100× objective, oil immersion · peripheral blood smear — 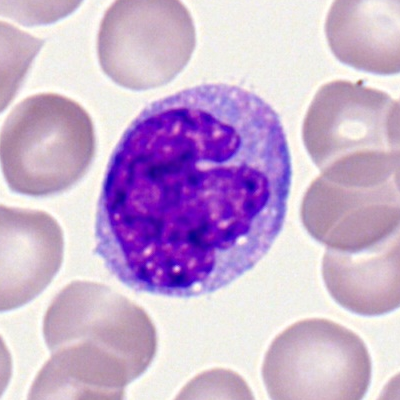
Cell — monocyte.